Bone marrow smear
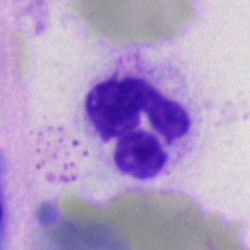 Impression — polymorphonuclear neutrophil.